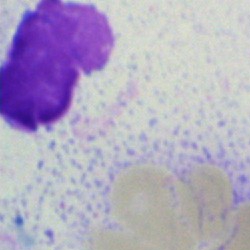
The cell shown is an artefact.